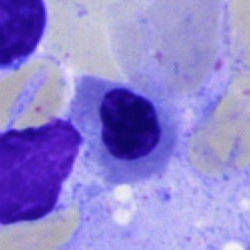
{"cell_type": "nucleated red blood cell"}